Peripheral blood film · single-cell crop: 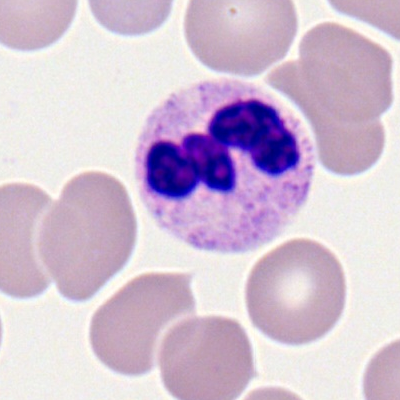Q: What is shown here?
A: It is a neutrophil (segmented).